Bone marrow aspirate smear; brightfield microscopy, 40× oil immersion: 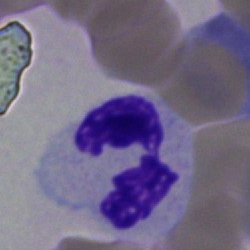

Cell — neutrophil (segmented).